Bone marrow smear · brightfield microscopy, 40× oil immersion · cropped around one cell: 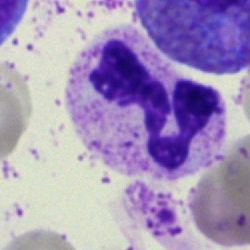

Cell at the center identified as a segmented neutrophil.